Cropped around one cell. Bone marrow aspirate smear — 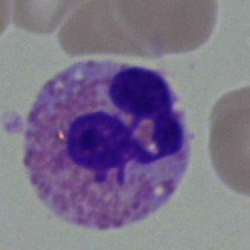

Classification: eosinophilic granulocyte.